May-Grünwald-Giemsa/Pappenheim stain. Bone marrow smear. Single-cell crop
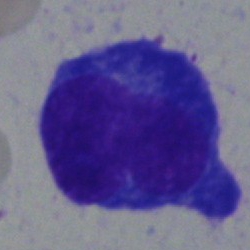 Cell: plasmacyte.